Pappenheim-stained; bone marrow smear:
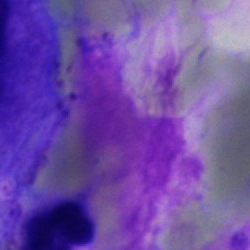
Q: What is shown here?
A: An artefact.